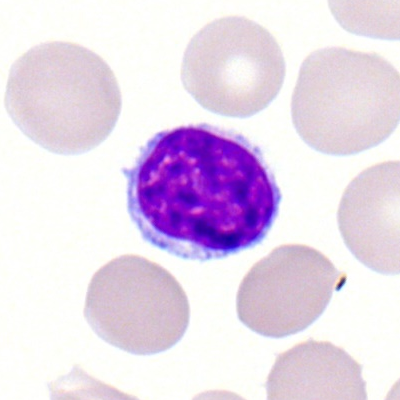

Q: Identify the cell.
A: It is a lymphocyte.